Image size 250×250; bone marrow smear; single-cell crop:
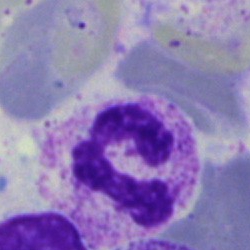 This is a neutrophil (segmented).